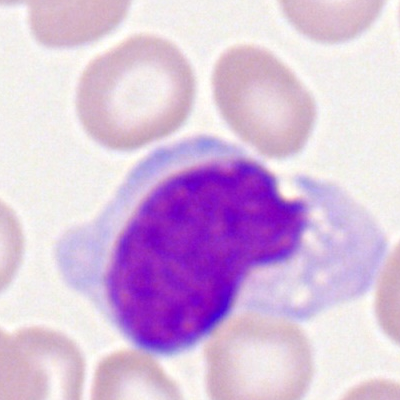Cell: monocyte.